Bone marrow aspirate smear. MGG-stained:
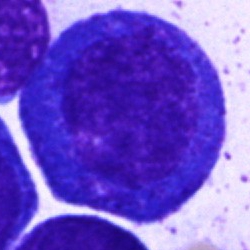Specimen: bone marrow smear.
Cell: promyelocyte.